Bone marrow smear. Cell of interest centered in the field — 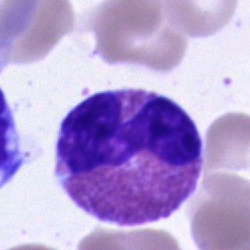 Q: What is the morphological classification of this cell?
A: This is an eosinophilic granulocyte.